Bone marrow aspirate smear — 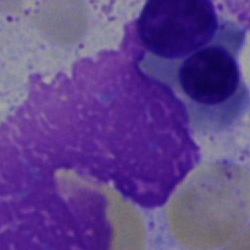 Morphological class: artefact.